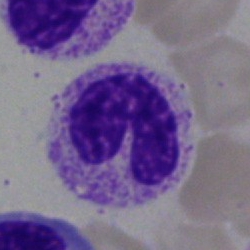

Band-form neutrophil.